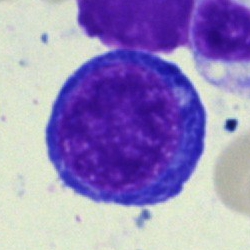
Q: What is shown here?
A: It is a nucleated red blood cell.